Bone marrow smear
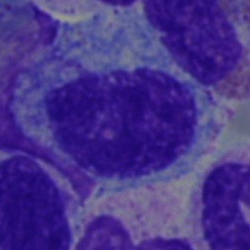
Classification = myelocyte.